Bone marrow aspirate smear · Pappenheim-stained
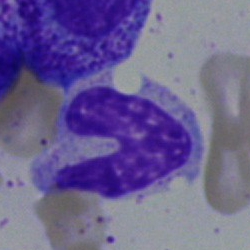Q: Identify the cell.
A: Band neutrophil.